Cropped around one cell · bone marrow smear · 250×250 px
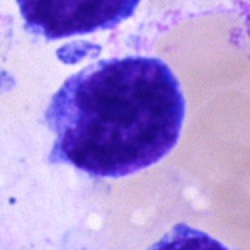

This is a blast cell.